Bone marrow smear
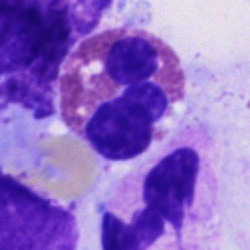 The cell shown is an eosinophil.